Bone marrow aspirate smear. Field centered on one cell:
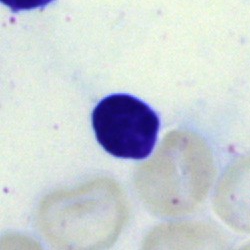 Morphology consistent with a lymphocyte.